Bone marrow aspirate smear. 250×250 px — 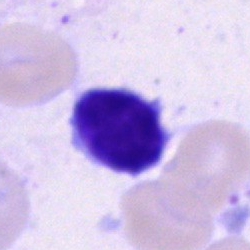
Lymphocyte.